Bone marrow aspirate smear
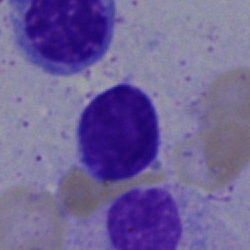This is a lymphocyte.